MGG-stained; bone marrow smear: 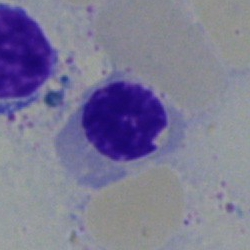Q: What type of cell is this?
A: This is a nucleated red blood cell.